Brightfield microscopy, 40× oil immersion; bone marrow aspirate smear: 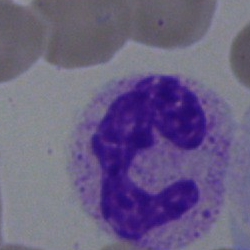 Cell at the center identified as a segmented neutrophil.